Single-cell crop; May-Grünwald-Giemsa/Pappenheim stain; bone marrow smear: 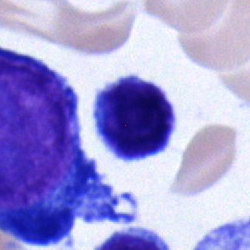
Morphological class — lymphocyte.